250×250. Bone marrow smear. Brightfield, 40× oil-immersion objective
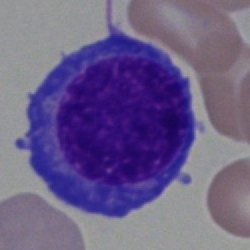
Cell type: normoblast.